Bone marrow aspirate smear — 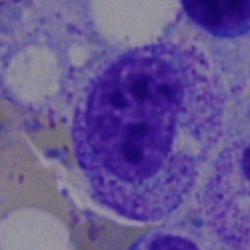
Myelocyte.